Bone marrow aspirate smear; brightfield microscopy, 40× oil immersion
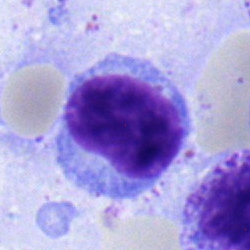
Lymphocyte.